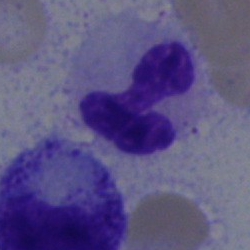
Classification = polymorphonuclear neutrophil.